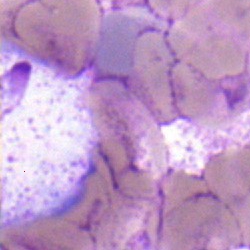 Q: Which cell type is shown here?
A: It is a neutrophil (segmented).